Single-cell crop; bone marrow aspirate smear — 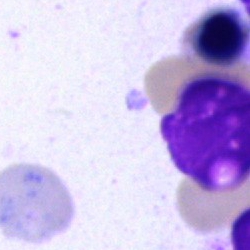
Q: What is shown here?
A: This is an artifact.